Bone marrow smear: 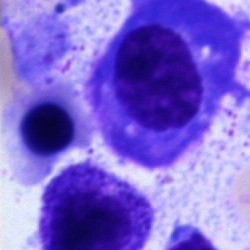Q: What cell is this?
A: Plasma cell.